Bone marrow smear
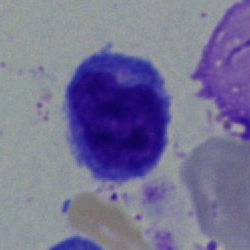 Cell type: monocyte.